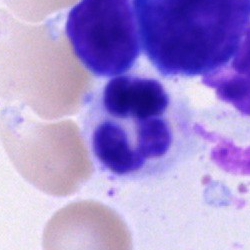

A neutrophil (segmented) on a bone marrow smear.